Field centered on one cell; bone marrow aspirate smear
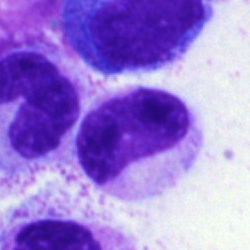Cell = metamyelocyte.